Field centered on one cell. Bone marrow smear — 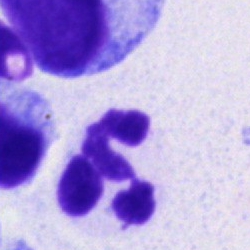

Q: What is the morphological classification of this cell?
A: A neutrophil (segmented).